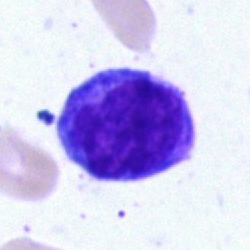

Q: Identify the cell.
A: A lymphocyte.